Bone marrow smear. May-Grünwald-Giemsa/Pappenheim stain:
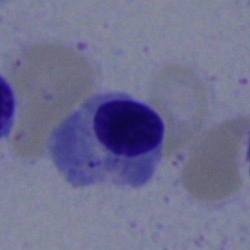
This is a nucleated red cell.